Bone marrow aspirate smear — 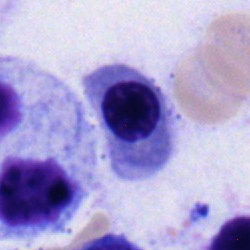
The cell is nucleated red blood cell.